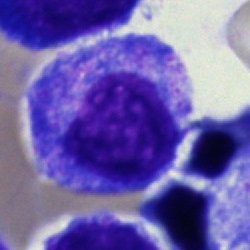 Q: What is the morphological classification of this cell?
A: Progranulocyte.